40× oil immersion · bone marrow smear.
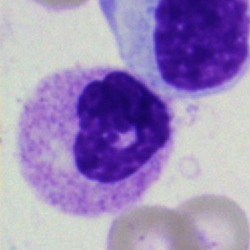
Q: Identify the cell.
A: Neutrophil (segmented).